Bone marrow aspirate smear. 250×250
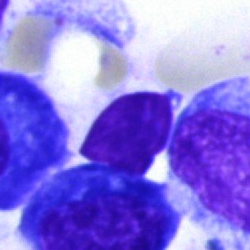

{"cell_type": "artefact"}